Bone marrow aspirate smear · May-Grünwald-Giemsa/Pappenheim stain
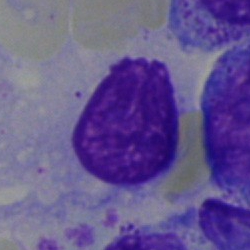

Showing an artifact.